Image size 400×400 · peripheral blood smear: 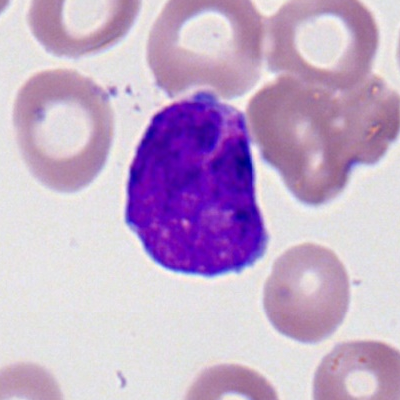
The cell shown is a myeloid blast.